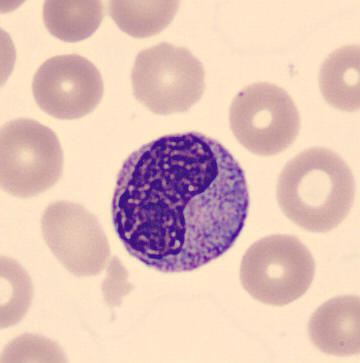

Cell at the center identified as a metamyelocyte.
Preparation: Peripheral blood film. Single-cell crop.